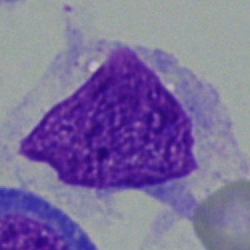
Blast cell.